MGG-stained; bone marrow aspirate smear; brightfield microscopy, 40× oil immersion:
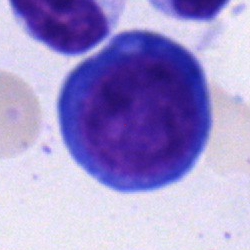Q: What is shown here?
A: It is a proerythroblast.